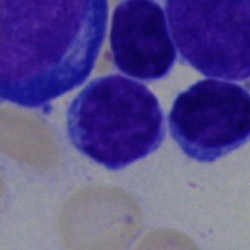

Classification = lymphocyte.